May-Grünwald-Giemsa/Pappenheim stain · single-cell crop · bone marrow smear:
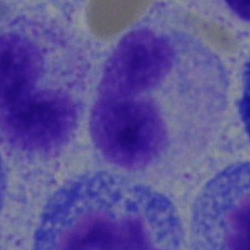Impression — stab cell.